Bone marrow smear: 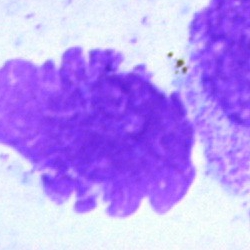

An artefact.